Cell of interest centered in the field. MGG-stained. Bone marrow aspirate smear.
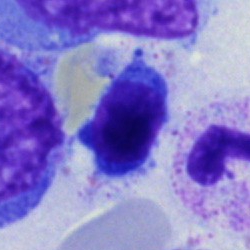 Specimen: bone marrow aspirate smear.
Cell: normoblast.